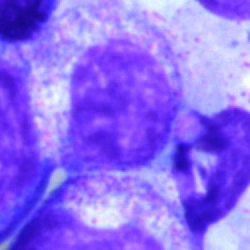
Bone marrow smear showing a myelocyte.